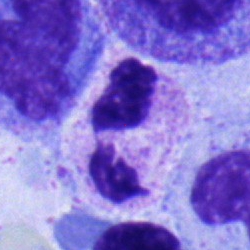Cell at the center identified as a polymorphonuclear neutrophil.